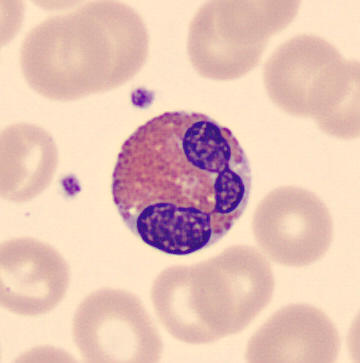 From a peripheral blood smear: an eosinophil.